Brightfield, 40× oil-immersion objective · bone marrow aspirate smear · May-Grünwald-Giemsa/Pappenheim stain:
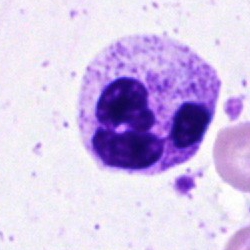Q: Identify the cell.
A: This is a polymorphonuclear neutrophil.